Brightfield, 100× oil-immersion objective · peripheral blood smear · 400 by 400 pixels: 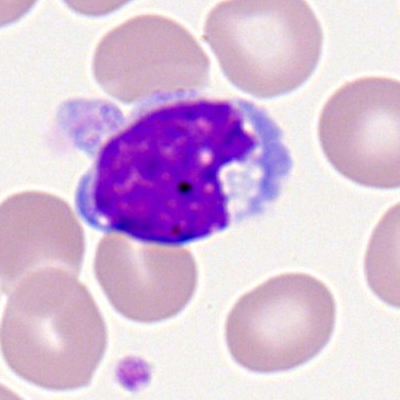Morphology — monocyte.